Bone marrow smear — 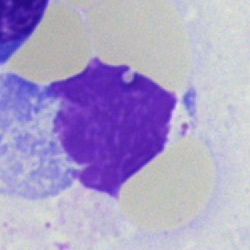Classification: artefact.